Bone marrow aspirate smear. Brightfield, 40× oil-immersion objective.
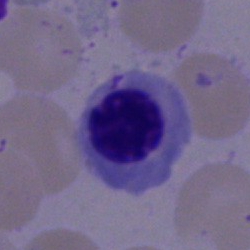This is a nucleated red blood cell.